Image size 250×250. Bone marrow aspirate smear:
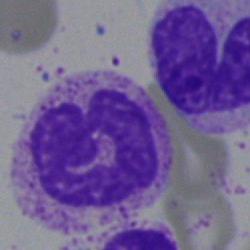Cell type — neutrophil (segmented).